Image size 250×250 · bone marrow aspirate smear: 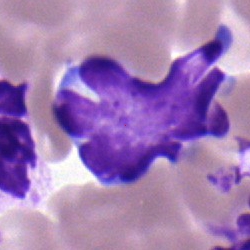

Cell type — lymphocyte.